Bone marrow aspirate smear:
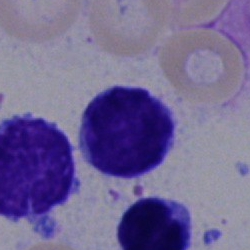

Specimen: bone marrow smear.
Morphological class: lymphocyte.